Peripheral blood smear:
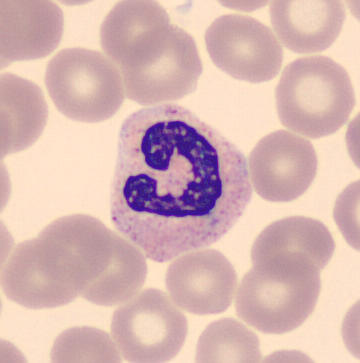
Cell type = segmented neutrophil.